Bone marrow aspirate smear.
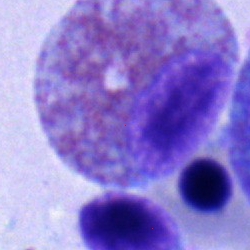
Morphology consistent with an eosinophilic granulocyte.